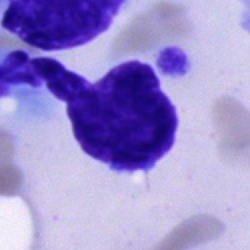 Q: What is shown here?
A: An artifact.